40× objective, oil immersion; bone marrow aspirate smear.
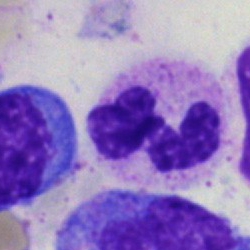The classification is segmented neutrophil.